Bone marrow aspirate smear: 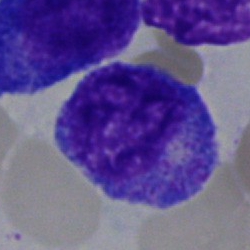 Q: What is shown here?
A: It is a progranulocyte.